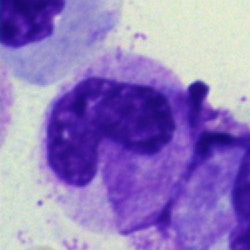The cell shown is a band-form neutrophil.